Image size 250×250; bone marrow smear: 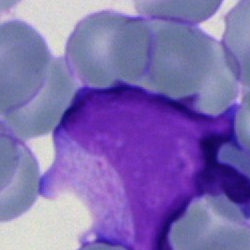Cell: blast.